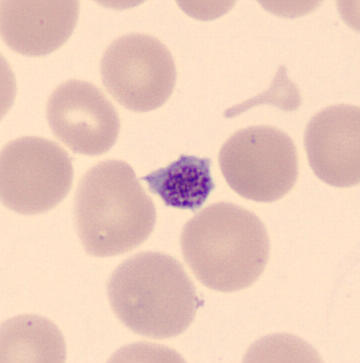
Preparation: Peripheral blood film; May-Grünwald-Giemsa-stained.
This is a thrombocyte.